250×250 px. Bone marrow aspirate smear
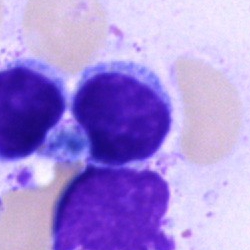

{"cell_type": "lymphocyte"}